Cropped around one cell. May-Grünwald-Giemsa/Pappenheim stain. Bone marrow smear:
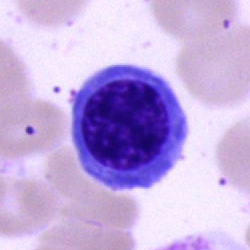Morphological class: erythroblast.